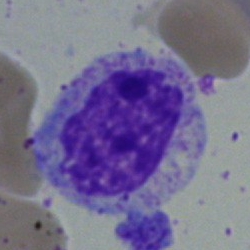
Specimen: bone marrow aspirate smear.
Morphological class: myelocyte.